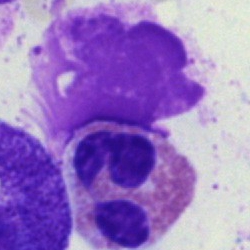
Morphological class = eosinophil.